Bone marrow aspirate smear; May-Grünwald-Giemsa stain:
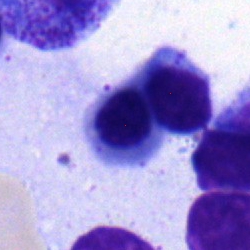

Impression — metamyelocyte.